Bone marrow smear — 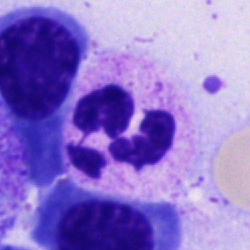 Cell at the center identified as a neutrophil (segmented).